Bone marrow smear:
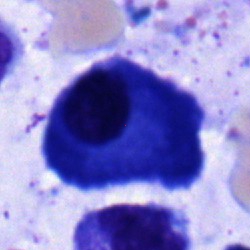
Q: Which cell type is shown here?
A: This is a plasma cell.